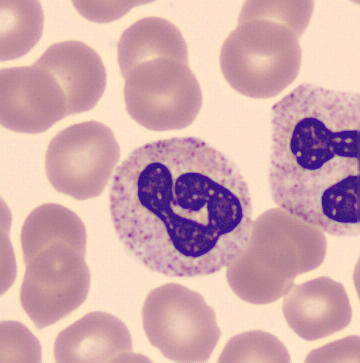Automated cell imaging (CellaVision DM96); peripheral blood smear.

Morphology consistent with a band-form neutrophil.